Bone marrow aspirate smear: 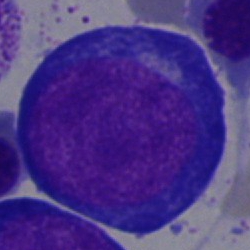

Q: Identify the cell.
A: Proerythroblast.